Bone marrow smear:
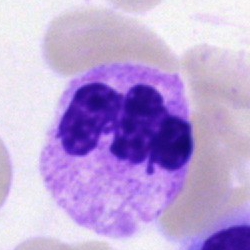Morphology consistent with a segmented neutrophil.